Bone marrow smear · brightfield microscopy, 40× oil immersion · May-Grünwald-Giemsa stain
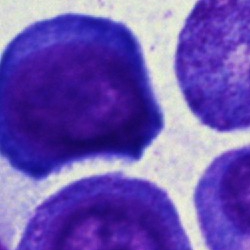 Q: What is the morphological classification of this cell?
A: Nucleated red cell.